Bone marrow aspirate smear — 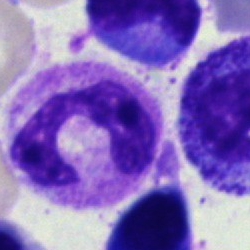
Morphological class — polymorphonuclear neutrophil.